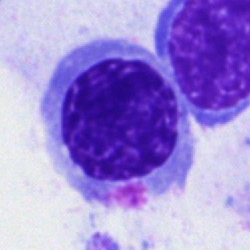

Specimen: bone marrow aspirate smear.
Morphological class: normoblast.